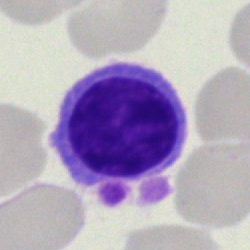

Morphology — lymphocyte.